Bone marrow aspirate smear — 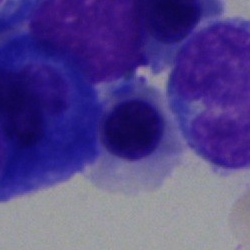Morphology consistent with a nucleated red blood cell.